Bone marrow smear:
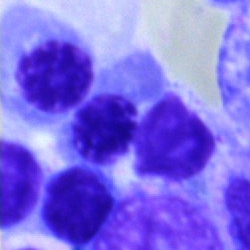 The classification is erythroblast.